Bone marrow aspirate smear · 40× oil immersion: 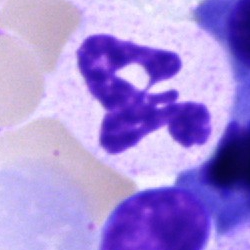

Cell — segmented neutrophil.